Bone marrow smear; brightfield microscopy, 40× oil immersion.
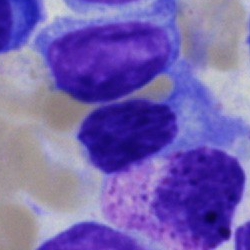 Morphology consistent with a lymphocyte.